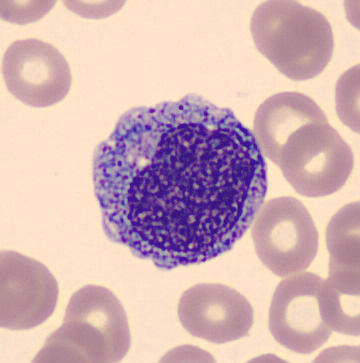

Acquisition: Peripheral blood smear. Impression — promyelocyte.